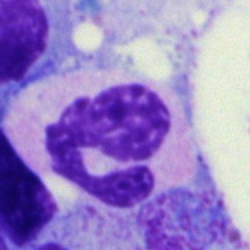Impression → polymorphonuclear neutrophil.